Bone marrow smear
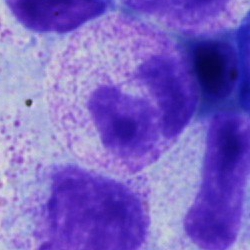

Specimen: bone marrow aspirate smear.
Cell type: polymorphonuclear neutrophil.
Lineage: myeloid.